Bone marrow smear; 40× oil immersion:
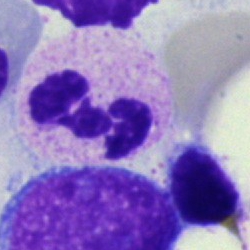Neutrophil (segmented).